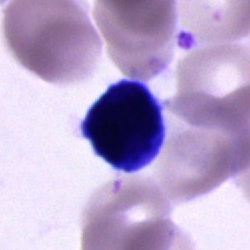

Showing an unidentifiable cell.